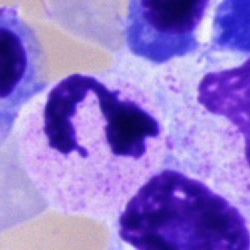
Cell: neutrophil (segmented).